Peripheral blood film
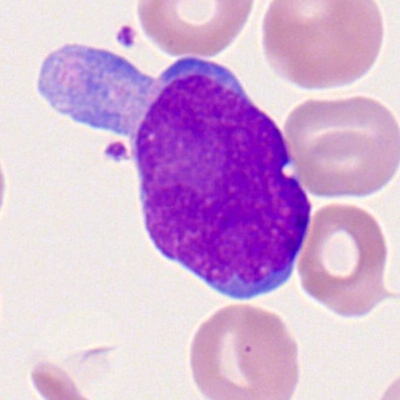 Cell type: monocyte.